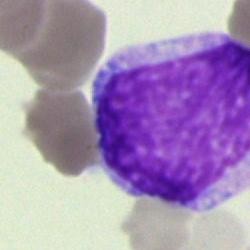Q: What cell is this?
A: Blast cell.